Bone marrow smear: 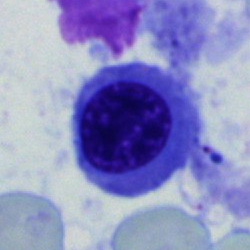
Q: What is shown here?
A: It is an erythroblast.